Bone marrow aspirate smear; May-Grünwald-Giemsa/Pappenheim stain.
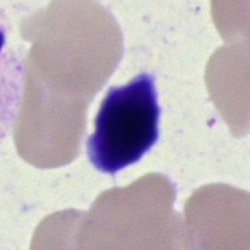 Classification = artifact.